Bone marrow aspirate smear. Cropped around one cell:
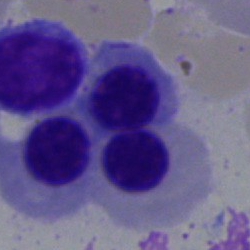
Specimen: bone marrow aspirate smear.
Cell type: erythroblast.
Lineage: erythroid.